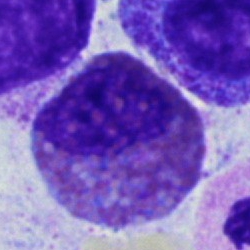 Specimen: bone marrow aspirate smear.
Classification: eosinophilic granulocyte.
Lineage: myeloid.